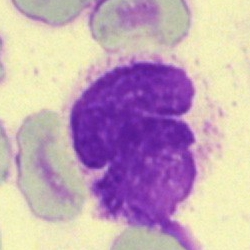

{"cell_type": "artifact"}